Peripheral blood film
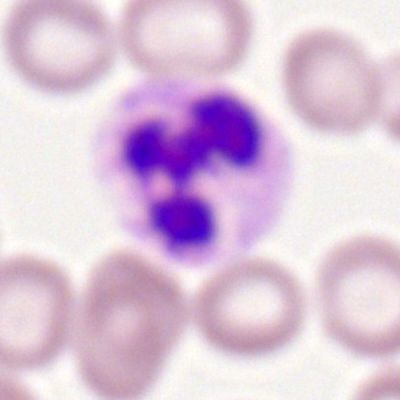Cell type — polymorphonuclear neutrophil.